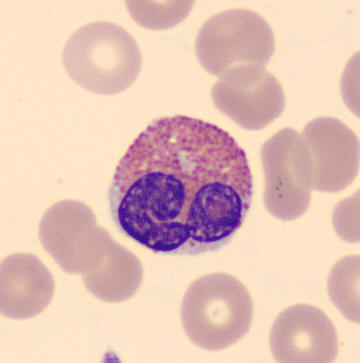Specimen: peripheral blood film.
Cell type: eosinophil.
Lineage: myeloid. Image: Automated cell imaging (CellaVision DM96).